Bone marrow aspirate smear
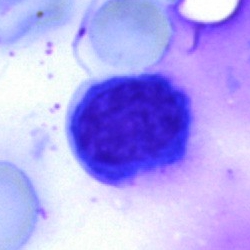
Morphology consistent with a nucleated red blood cell.